Bone marrow aspirate smear:
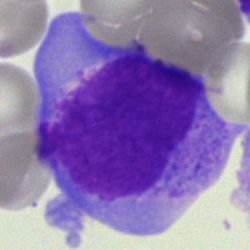Impression → blast cell.